Bone marrow aspirate smear: 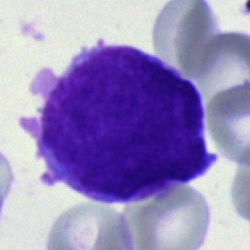Cell type — blast.